Bone marrow smear · brightfield microscopy, 40× oil immersion · 250 by 250 pixels
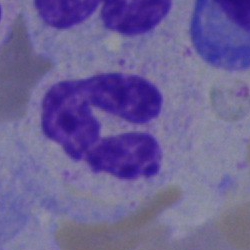
The cell shown is a segmented neutrophil.